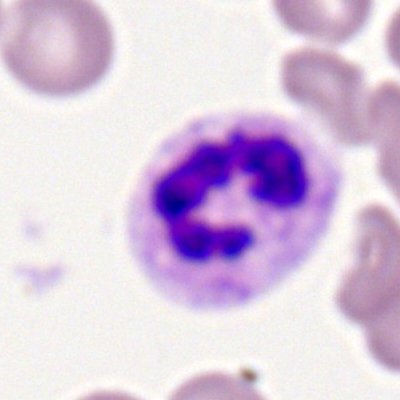

Morphology — neutrophil (segmented).